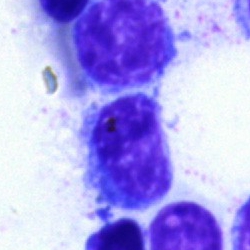
Q: What is the morphological classification of this cell?
A: A lymphocyte.